40× objective, oil immersion; bone marrow smear — 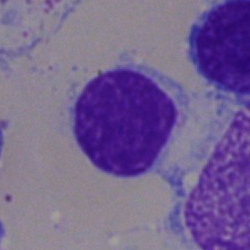Morphology consistent with a lymphocyte.